Single-cell crop · bone marrow smear — 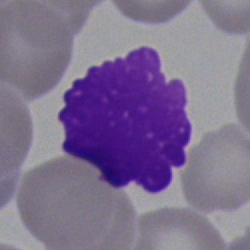

Morphological class — artefact.